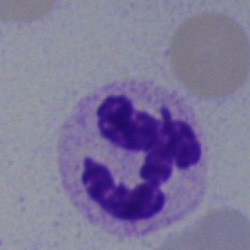Cell = segmented neutrophil.